40× oil immersion; bone marrow aspirate smear
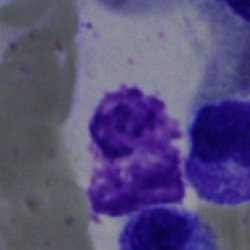 Specimen: bone marrow aspirate smear.
Morphological class: artefact.